Bone marrow smear · May-Grünwald-Giemsa stain:
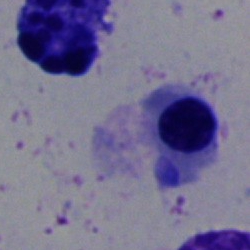

Morphology → normoblast.